Image size 250×250. Bone marrow smear: 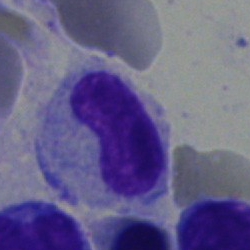 The cell shown is a metamyelocyte.